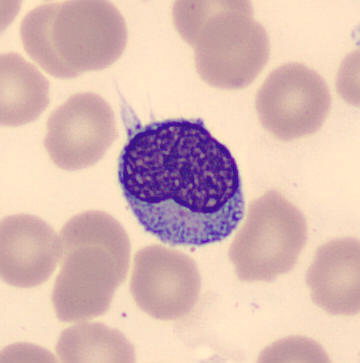 This is a monocyte.
MGG stain; peripheral blood film; 360×363.